Bone marrow aspirate smear; 40× objective, oil immersion; May-Grünwald-Giemsa stain:
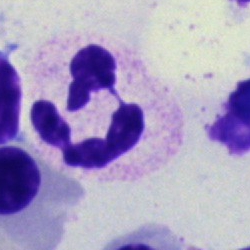{"cell_type": "polymorphonuclear neutrophil", "lineage": "myeloid"}